Peripheral blood smear. 400×400: 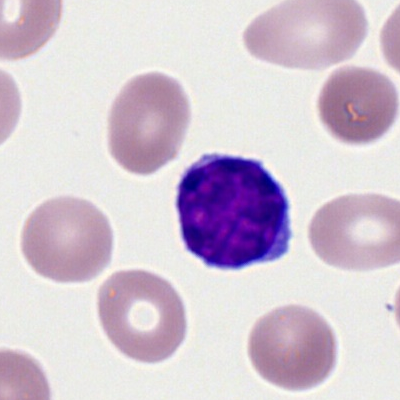
Q: What type of cell is this?
A: Typical lymphocyte.